Bone marrow aspirate smear.
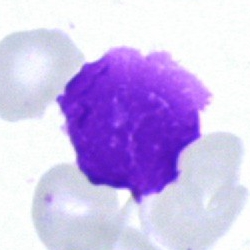 Morphology — artifact.